Peripheral blood smear.
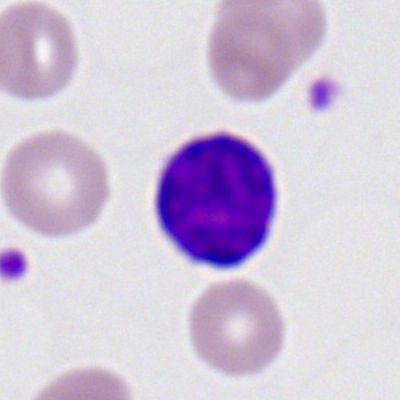Q: What is shown here?
A: Lymphocyte.